Bone marrow smear; field centered on one cell:
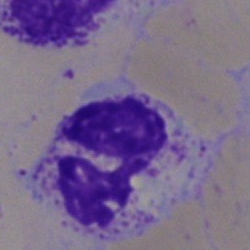
Q: Identify the cell.
A: It is a neutrophil (segmented).